Brightfield microscopy, 40× oil immersion; bone marrow aspirate smear: 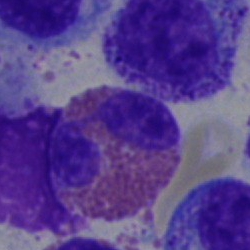The cell shown is an eosinophil.